Bone marrow smear · MGG-stained:
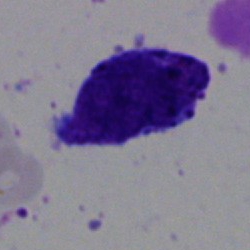Q: What is shown here?
A: It is an artefact.